Pappenheim-stained; bone marrow smear.
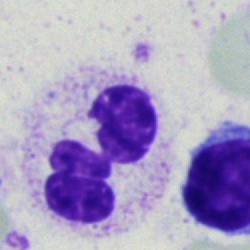

This is a segmented neutrophil.